Bone marrow smear. Brightfield, 40× oil-immersion objective.
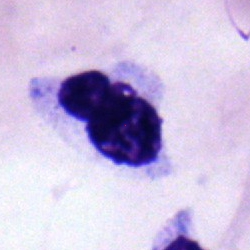

Classification — stab cell.